Bone marrow smear — 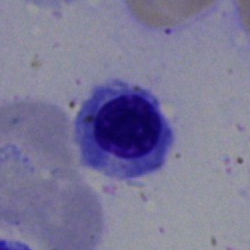

Showing a nucleated red blood cell.